Bone marrow smear · May-Grünwald-Giemsa stain · cropped around one cell: 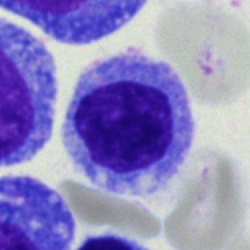 The cell type is monocyte.